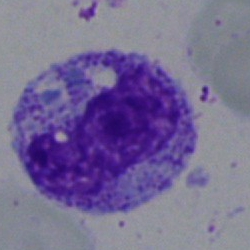

This is a neutrophil (band).